May-Grünwald-Giemsa/Pappenheim stain; bone marrow smear — 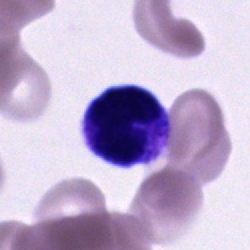Morphological class: unidentifiable cell.